Cropped around one cell; bone marrow smear; 250×250 px: 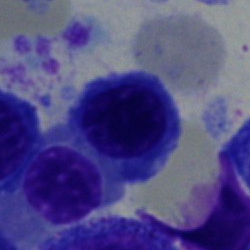 Q: What type of cell is this?
A: It is an erythroblast.